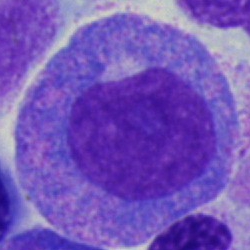

A promyelocyte.